May-Grünwald-Giemsa/Pappenheim stain. Bone marrow smear — 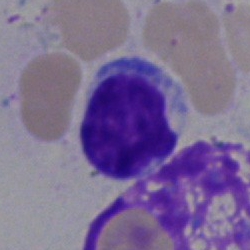Cell at the center identified as a lymphocyte.